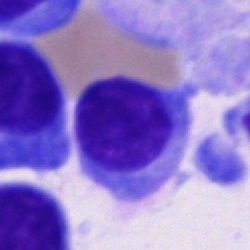The cell type is plasmacyte.